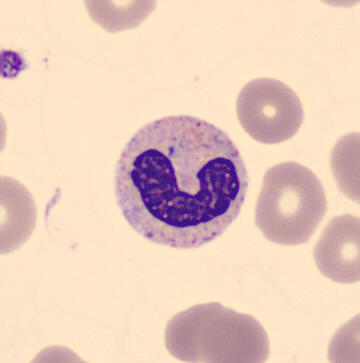Image: Single-cell crop · peripheral blood film. Q: What type of cell is this?
A: Stab cell.